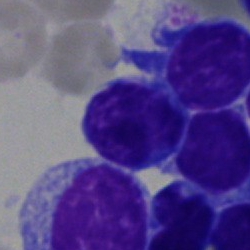

Cell — lymphocyte.